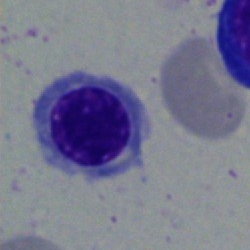 Q: Identify the cell.
A: Normoblast.